Bone marrow smear. 250×250 px: 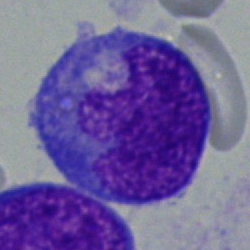 Cell = blast.